Bone marrow smear · Pappenheim-stained · brightfield, 40× oil-immersion objective: 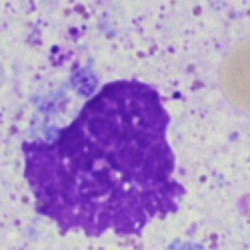Artifact.